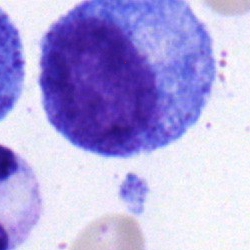

Q: What type of cell is this?
A: This is a progranulocyte.